250×250 px. Bone marrow smear. Pappenheim-stained — 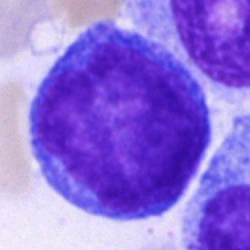 Cell at the center identified as a blast.